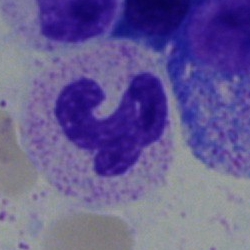

Classification — band-form neutrophil.